Bone marrow aspirate smear
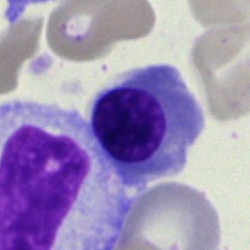 A nucleated red cell.